Bone marrow aspirate smear · image size 250×250 — 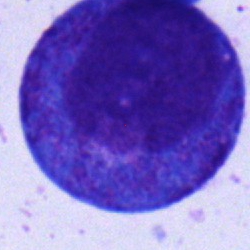Q: What cell is this?
A: This is a myelocyte.